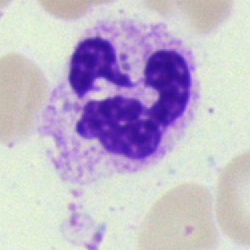
Cell at the center identified as a polymorphonuclear neutrophil.